360×363 px. Peripheral blood film — 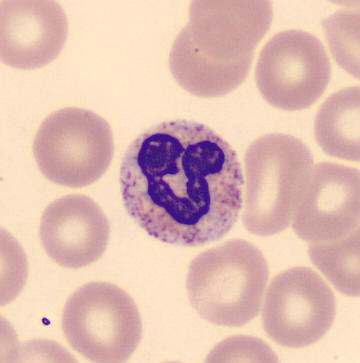The morphological class is band neutrophil.